Bone marrow smear; 250×250 px; cropped around one cell — 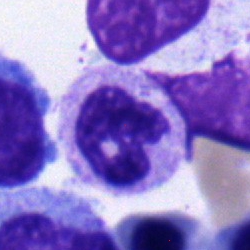

Specimen: bone marrow aspirate smear.
Cell: polymorphonuclear neutrophil.